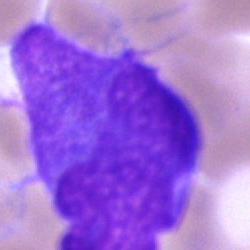
Cell — blast.